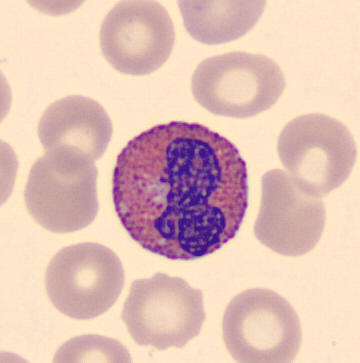 Image: Peripheral blood film; image size 360×363.
Eosinophil.